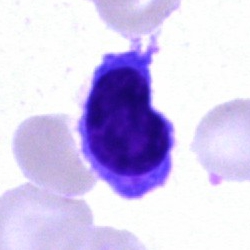
The classification is lymphocyte.